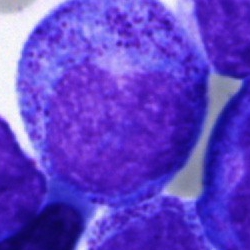This is a progranulocyte.